Bone marrow smear:
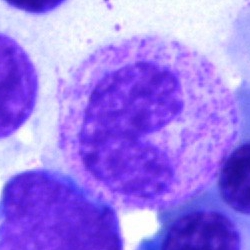Morphology consistent with a metamyelocyte.